Bone marrow aspirate smear — 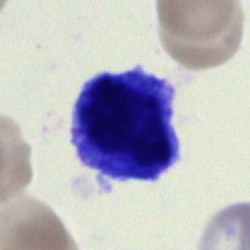Classification: normoblast.